Field centered on one cell · bone marrow smear: 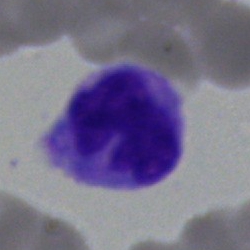Morphology consistent with a monocyte.